40× objective, oil immersion; bone marrow smear:
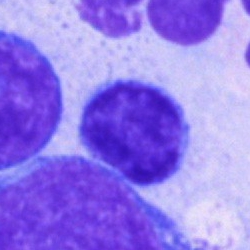

Cell type = lymphocyte.